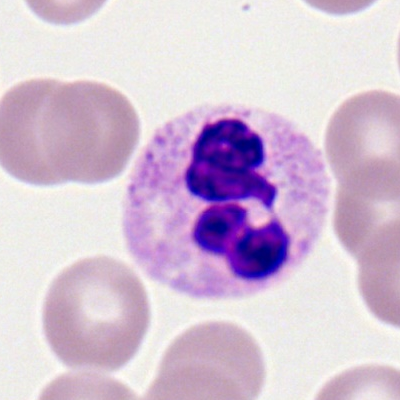

Peripheral blood smear showing a polymorphonuclear neutrophil.